Bone marrow smear.
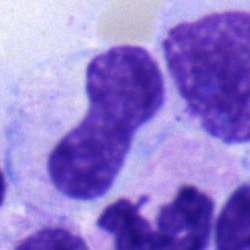

Q: Identify the cell.
A: It is a band neutrophil.